Bone marrow smear.
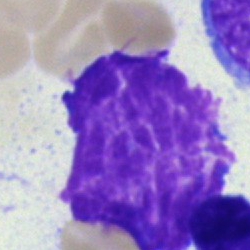
Q: What is shown here?
A: Artifact.